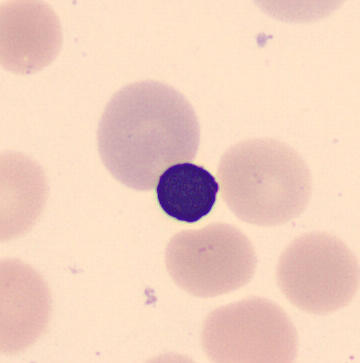Morphology consistent with an erythroblast.
Peripheral blood smear.